Brightfield microscopy, 40× oil immersion · cropped around one cell · bone marrow smear: 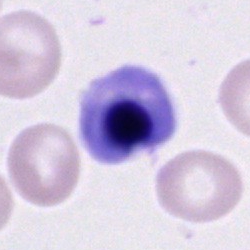

This is an erythroblast.